Bone marrow smear:
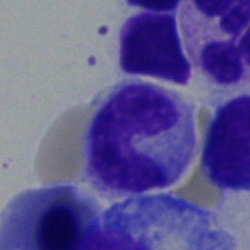
A neutrophil (band).